Bone marrow smear; 250×250.
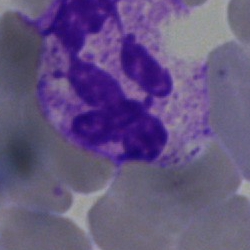Q: Which cell type is shown here?
A: Neutrophil (segmented).